Bone marrow aspirate smear
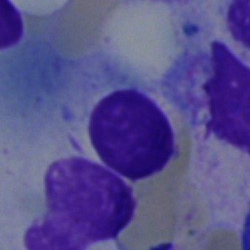Impression → artefact.